Bone marrow aspirate smear · cropped around one cell
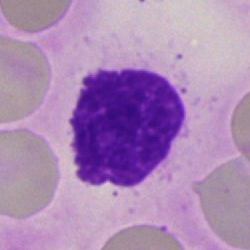
Morphology consistent with an artifact.